Bone marrow smear:
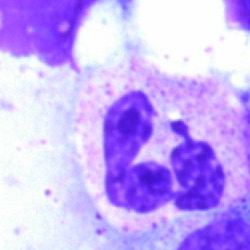 Cell type = segmented neutrophil.